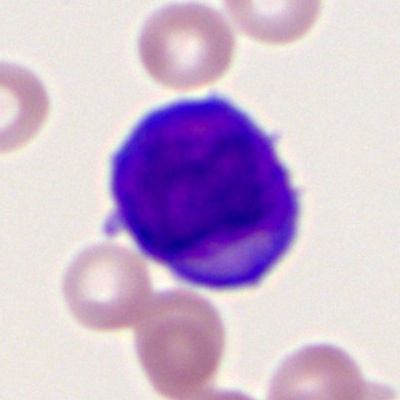 Morphology — myeloid blast.